250 by 250 pixels · 40× oil immersion · bone marrow smear:
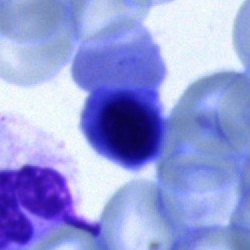

A nucleated red blood cell.